Bone marrow aspirate smear:
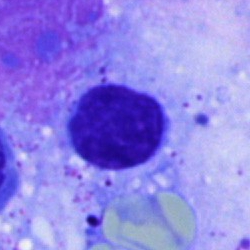 Cell — plasma cell.